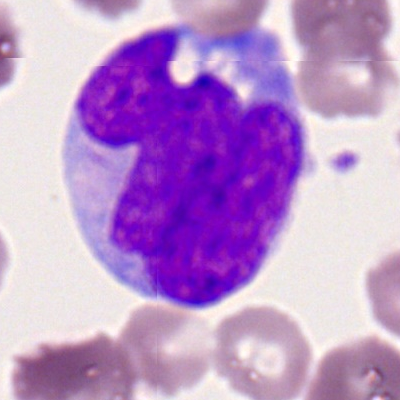 Monocyte.